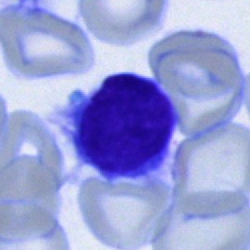

Cell type = lymphocyte.